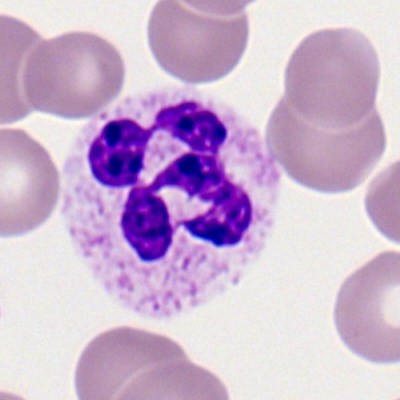
The cell is segmented neutrophil.